Single-cell crop. Bone marrow smear. Brightfield microscopy, 40× oil immersion:
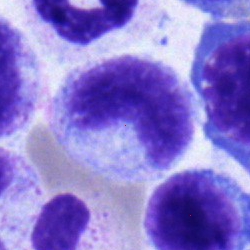
Specimen: bone marrow smear.
Cell: metamyelocyte.
Lineage: myeloid.